Bone marrow aspirate smear — 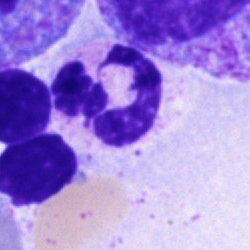 A neutrophil (segmented).